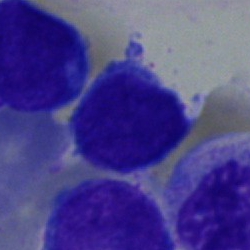

Q: What type of cell is this?
A: Lymphocyte.